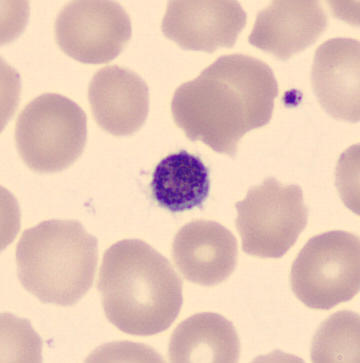Morphological class — platelet.
Peripheral blood smear. May-Grünwald-Giemsa-stained.